Pappenheim-stained · bone marrow aspirate smear · image size 250×250:
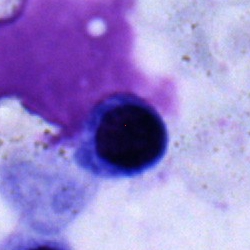 Impression — nucleated red cell.